M8 digital microscope (Precipoint), 100× oil immersion. Peripheral blood smear
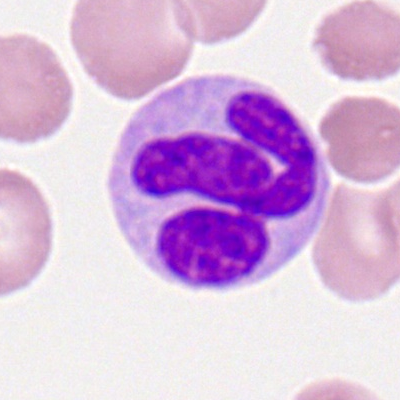
Cell type — monocyte.